Bone marrow smear: 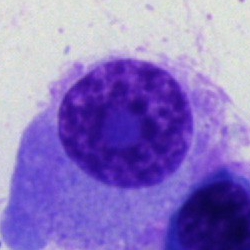

Morphology → plasma cell.